40× objective, oil immersion · field centered on one cell · bone marrow smear:
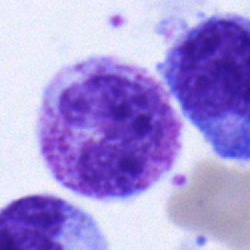
A band-form neutrophil.